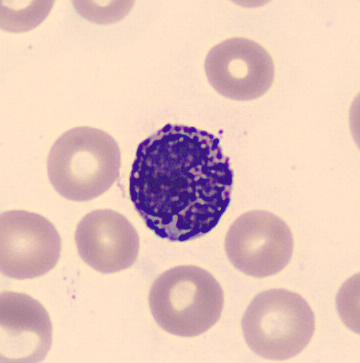Preparation: May Grünwald-Giemsa stain. Peripheral blood smear. Q: Which cell type is shown here?
A: Basophilic granulocyte.